250×250 px; bone marrow smear: 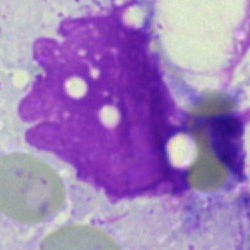 {"cell_type": "artifact"}